Bone marrow smear — 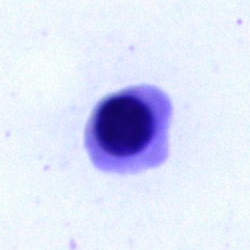

This is a nucleated red cell.